MGG-stained. Bone marrow smear — 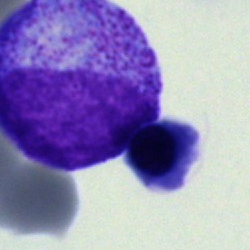
Cell type: progranulocyte.